Romanowsky stain. Peripheral blood film. Brightfield, 100× oil-immersion objective — 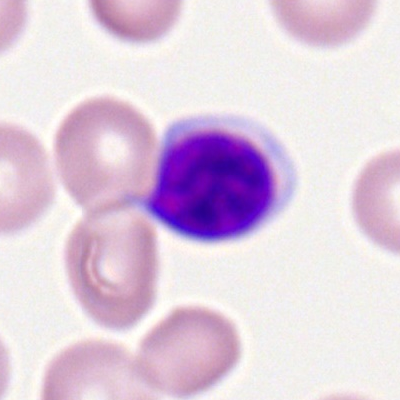
Morphology consistent with a typical lymphocyte.